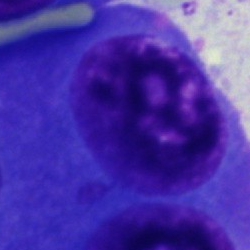 Plasmacyte.